40× oil immersion. Bone marrow smear: 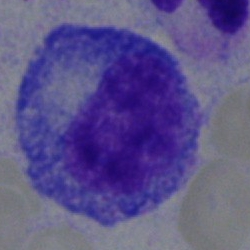The morphological class is progranulocyte.